Bone marrow smear.
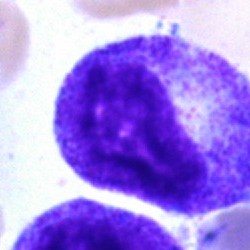
Cell type — promyelocyte.